Bone marrow smear. May-Grünwald-Giemsa stain:
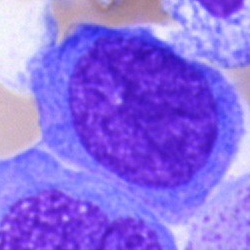
Q: Identify the cell.
A: This is a blast cell.